Bone marrow aspirate smear: 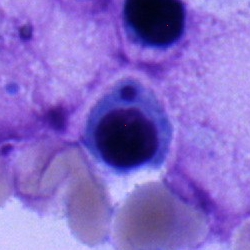
Specimen: bone marrow smear.
Cell: nucleated red blood cell.
Lineage: erythroid.